Bone marrow aspirate smear:
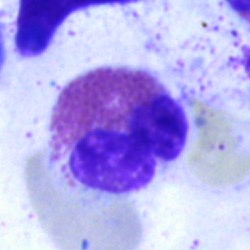
Impression → eosinophilic granulocyte.